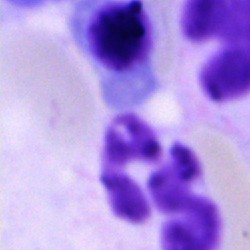 Classification — polymorphonuclear neutrophil.